Bone marrow smear — 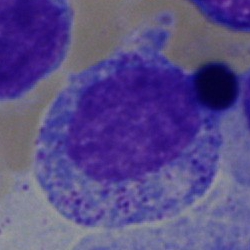

This is a progranulocyte.